Bone marrow smear.
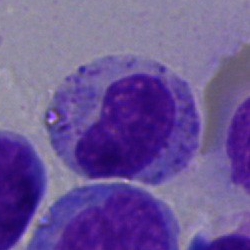 Q: Which cell type is shown here?
A: This is a metamyelocyte.